Bone marrow smear
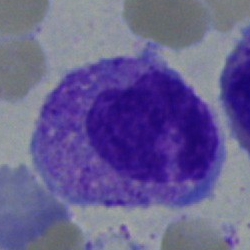
Morphology — myelocyte.